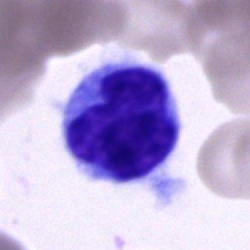Cell — lymphocyte.